Bone marrow aspirate smear · May-Grünwald-Giemsa stain.
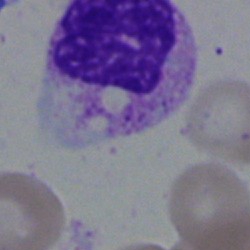{"cell_type": "polymorphonuclear neutrophil"}